40× objective, oil immersion; bone marrow smear; 250 by 250 pixels.
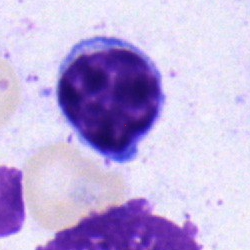 Morphology consistent with a lymphocyte.